Bone marrow smear; Pappenheim-stained; 250×250:
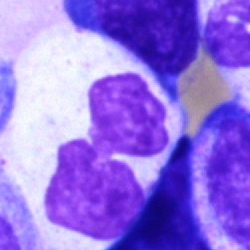
Q: What is the morphological classification of this cell?
A: It is a polymorphonuclear neutrophil.